Bone marrow aspirate smear. 40× oil immersion: 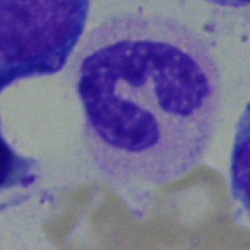Cell at the center identified as a neutrophil (segmented).